Image size 250×250 · Pappenheim-stained · bone marrow aspirate smear.
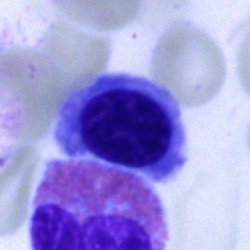Morphology — nucleated red blood cell.